Bone marrow aspirate smear · Pappenheim-stained — 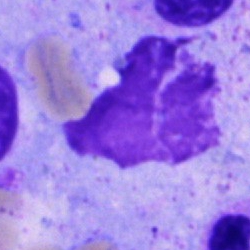 Q: What is shown here?
A: This is an artefact.